400×400 px; 100× objective, oil immersion; peripheral blood film.
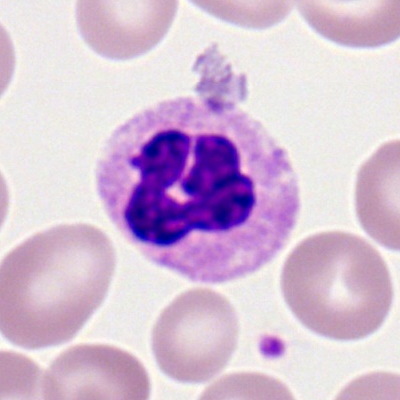 This is a segmented neutrophil.